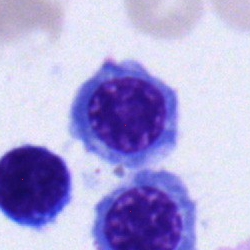This is a monocyte.